Brightfield microscopy, 40× oil immersion. Bone marrow smear.
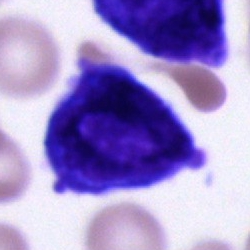 Cell type: unidentifiable cell.